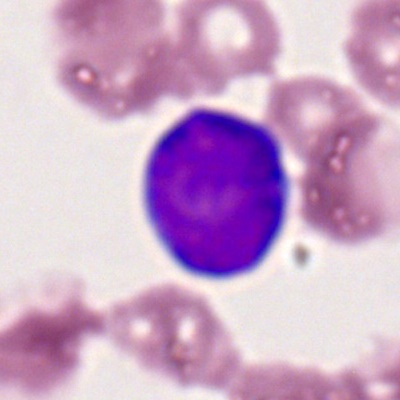
Cell type = myeloid blast.